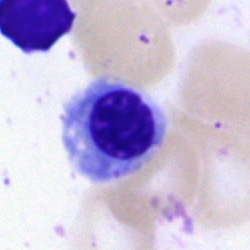 Classification — nucleated red blood cell.